Field centered on one cell · bone marrow smear: 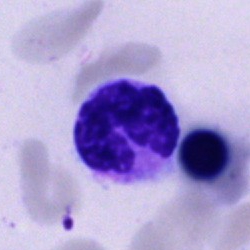

This is a segmented neutrophil.